Romanowsky-type stain · peripheral blood smear.
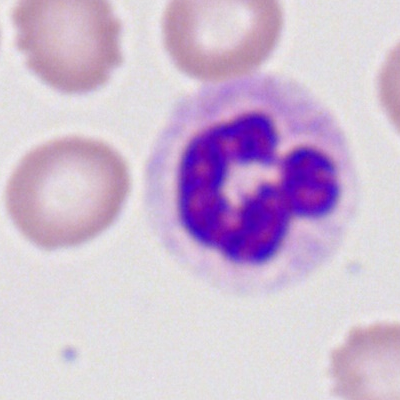
Classification — neutrophil (segmented).